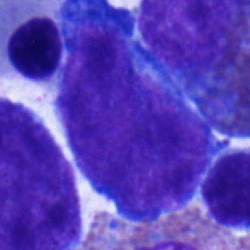Q: What cell is this?
A: Pronormoblast.